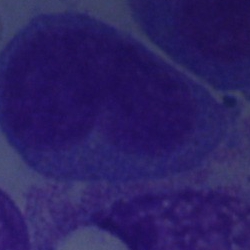
Single-cell crop from a bone marrow smear: artefact.